Bone marrow aspirate smear
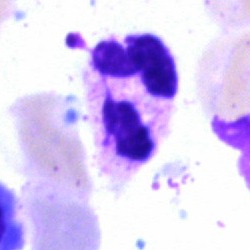This is a segmented neutrophil.